Bone marrow smear · single-cell crop · 250 by 250 pixels: 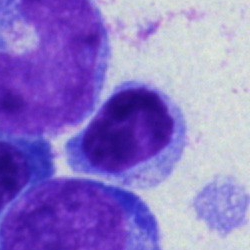 This is a lymphocyte.